Peripheral blood film: 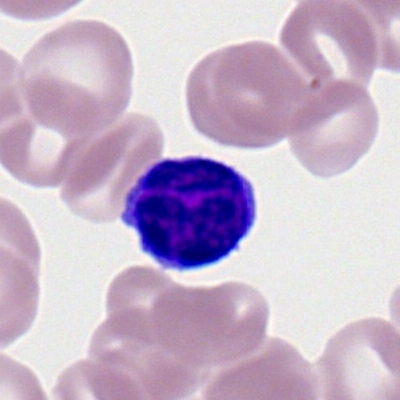Specimen: peripheral blood film.
Classification: typical lymphocyte.